Bone marrow smear — 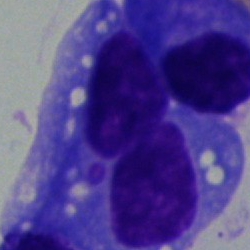 Showing a plasma cell.